Bone marrow smear: 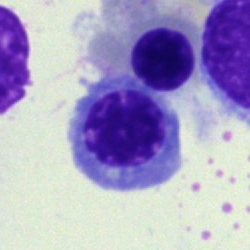 The cell shown is a normoblast.